Cell of interest centered in the field; MGG-stained; bone marrow smear
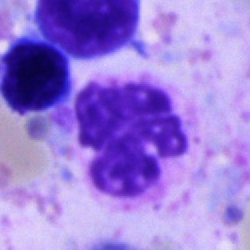 Q: What type of cell is this?
A: A neutrophil (segmented).